Bone marrow aspirate smear: 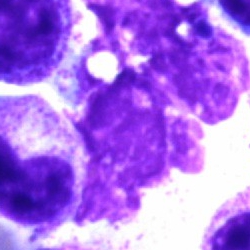 Morphology — artifact.